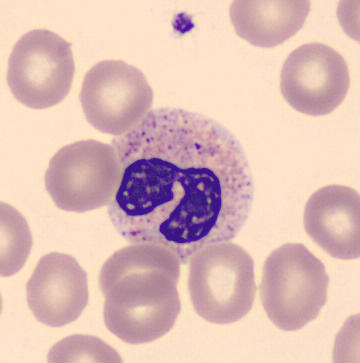 Cell at the center identified as a polymorphonuclear neutrophil.